Brightfield, 40× oil-immersion objective · bone marrow aspirate smear
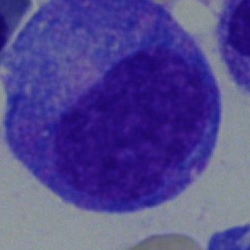 Cell at the center identified as a promyelocyte.